Bone marrow smear: 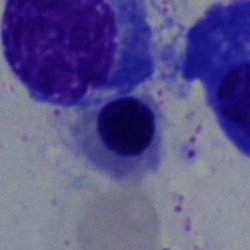 A nucleated red blood cell.